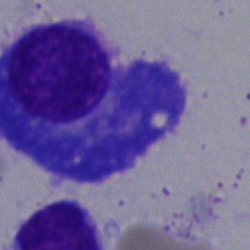
Morphology consistent with a plasmacyte.